Bone marrow aspirate smear.
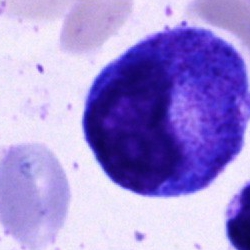Impression → promyelocyte.